Peripheral blood smear
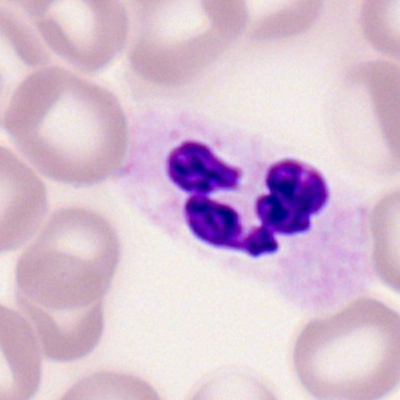

Morphology → segmented neutrophil.